250×250; May-Grünwald-Giemsa stain; bone marrow aspirate smear.
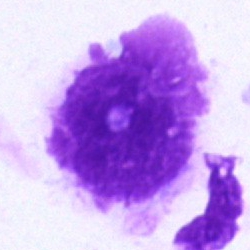

Artifact.